Bone marrow aspirate smear · cropped around one cell
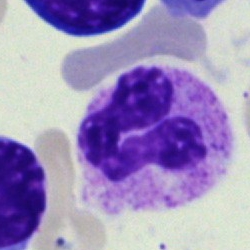 The cell shown is a neutrophil (segmented).